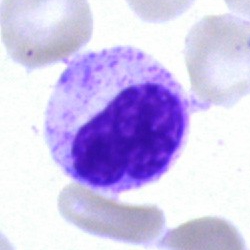

Morphology — metamyelocyte.